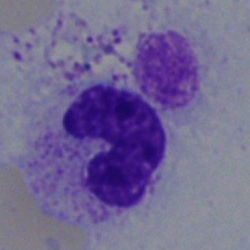 Neutrophil (band).